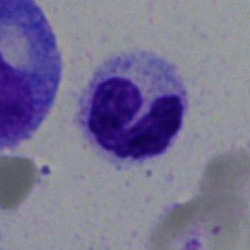

Cell type — segmented neutrophil.